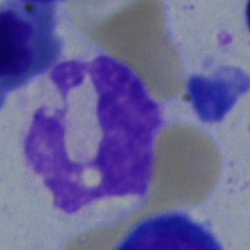 The morphological class is neutrophil (segmented).